Peripheral blood smear:
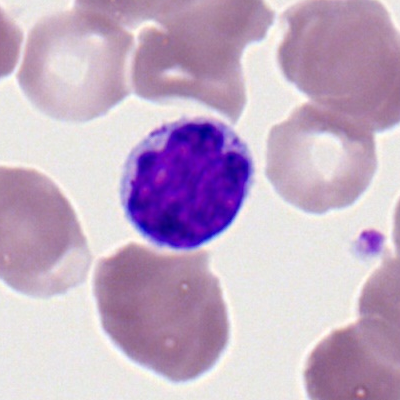A typical lymphocyte.